Bone marrow aspirate smear · 40× oil immersion · 250×250 px:
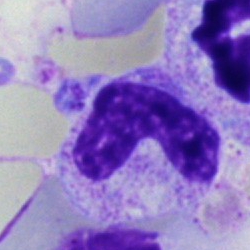

The cell shown is a band-form neutrophil.